40× oil immersion; bone marrow aspirate smear; May-Grünwald-Giemsa/Pappenheim stain:
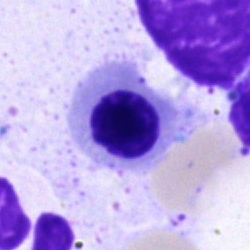Specimen: bone marrow aspirate smear.
Cell: nucleated red blood cell.